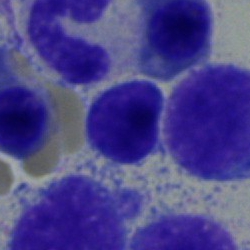Q: What cell is this?
A: It is a lymphocyte.